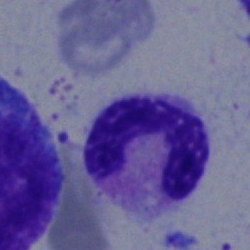 Bone marrow aspirate smear, cell at the center — neutrophil (segmented).